Bone marrow aspirate smear — 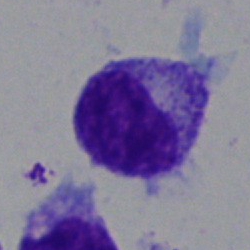Q: What type of cell is this?
A: A myelocyte.